MGG-stained; bone marrow smear; image size 250×250: 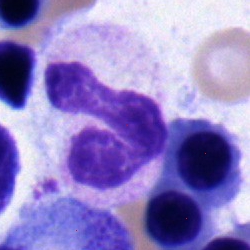
Impression — stab cell.